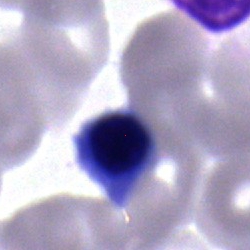 Morphological class = erythroblast.